Bone marrow smear — 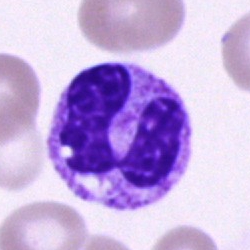Showing a polymorphonuclear neutrophil.